Bone marrow smear. Field centered on one cell — 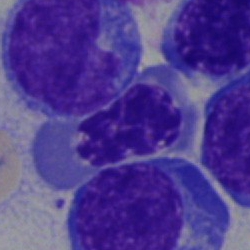
{"cell_type": "erythroblast"}